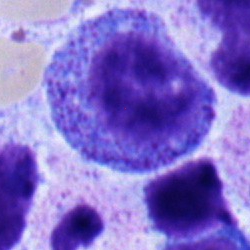

Morphology → progranulocyte.